Cropped around one cell · 250 by 250 pixels · bone marrow smear.
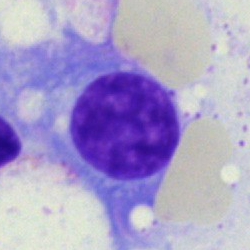 The cell is plasmacyte.